Bone marrow smear · 40× oil immersion · cropped around one cell:
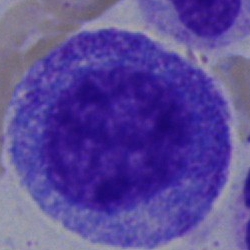 Morphology — promyelocyte.